Bone marrow smear
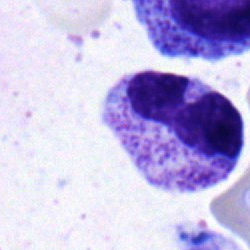

The cell shown is a band neutrophil.